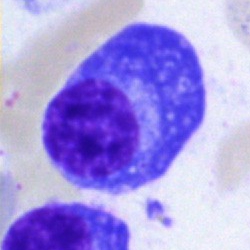

Q: What is shown here?
A: This is a plasma cell.